Bone marrow aspirate smear: 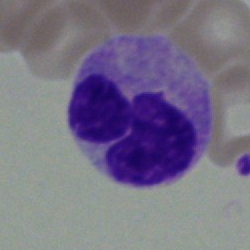 Cell: neutrophil (segmented).